Bone marrow aspirate smear: 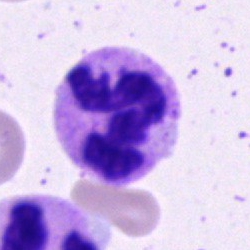

Classification: polymorphonuclear neutrophil.